Bone marrow aspirate smear: 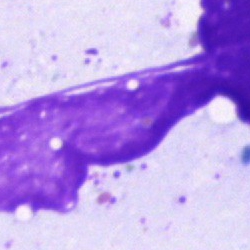
Cell: artifact.